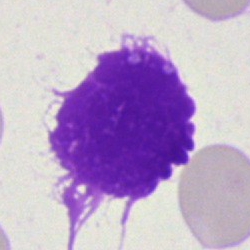
Single-cell crop from a bone marrow smear: artefact.